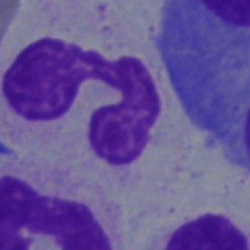

Q: What is shown here?
A: It is an artifact.